MGG-stained. Bone marrow smear: 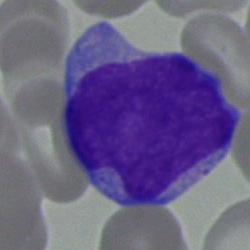 A blast.